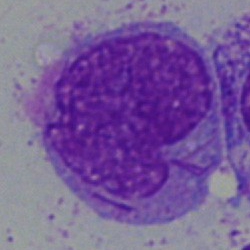

Bone marrow aspirate smear, cell at the center — cell with bundled Auer rods.